Bone marrow aspirate smear. May-Grünwald-Giemsa stain.
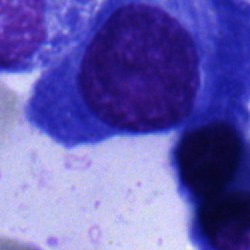
Morphological class = plasmacyte.